Bone marrow smear. Single-cell crop. 40× objective, oil immersion — 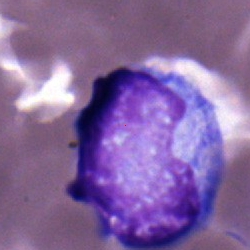 {"cell_type": "blast"}